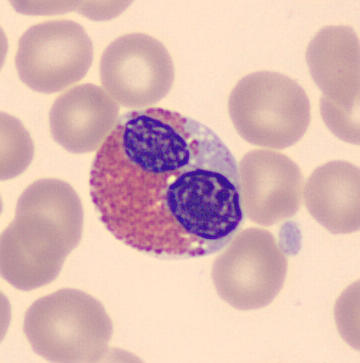 Classification: eosinophilic granulocyte.

Peripheral blood smear.